Bone marrow smear
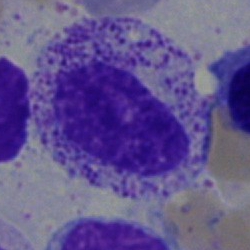Q: Which cell type is shown here?
A: A myelocyte.